Cropped around one cell. 250 by 250 pixels. Bone marrow smear.
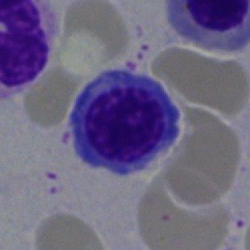
Cell = nucleated red blood cell.